Cropped around one cell; bone marrow aspirate smear; brightfield microscopy, 40× oil immersion: 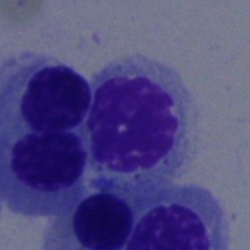 Classification = erythroblast.